Bone marrow smear
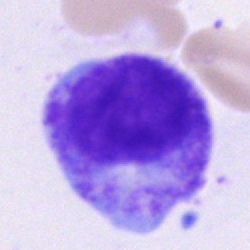Q: What is shown here?
A: Progranulocyte.